Bone marrow smear.
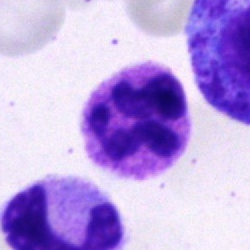
Morphology → polymorphonuclear neutrophil.